Pappenheim-stained · cropped around one cell · bone marrow aspirate smear — 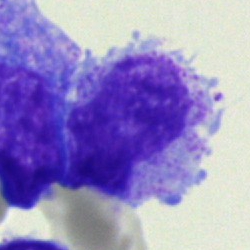Showing a myelocyte.